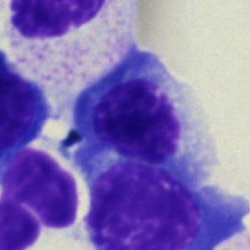

Cell at the center identified as a normoblast.